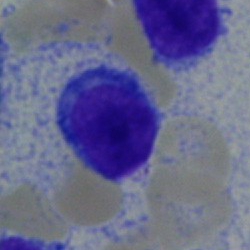
Cell type = lymphocyte.